Peripheral blood smear — 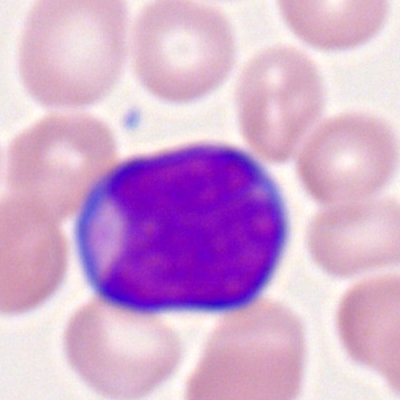
Cell — myeloblast.